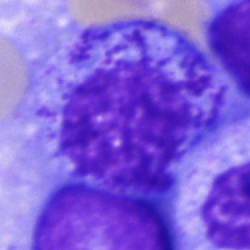Q: What type of cell is this?
A: This is a progranulocyte.